Bone marrow smear. May-Grünwald-Giemsa/Pappenheim stain: 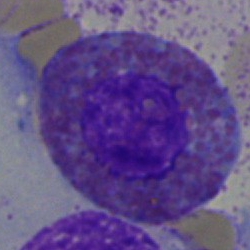Q: Identify the cell.
A: It is an eosinophil.